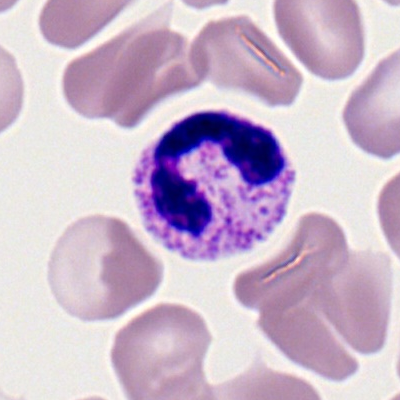

Stab cell.